Bone marrow aspirate smear: 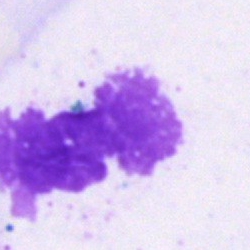Specimen: bone marrow smear.
Classification: artefact.